Field centered on one cell · bone marrow smear — 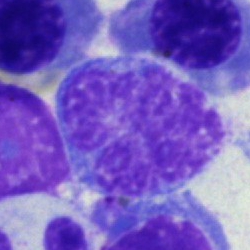 Showing an artifact.